Pappenheim-stained. Bone marrow aspirate smear.
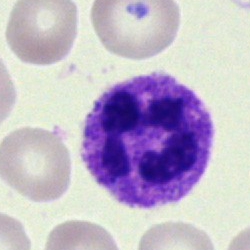A segmented neutrophil.